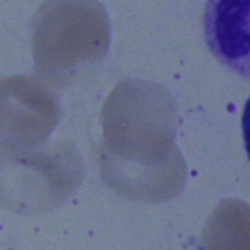

Classification = artifact.